Peripheral blood smear — 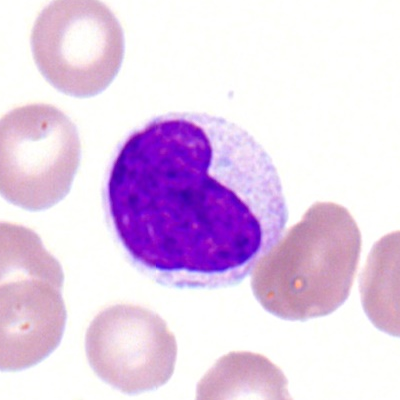
The cell type is typical lymphocyte.